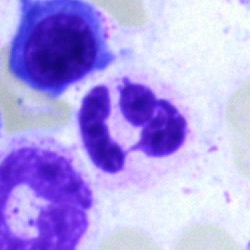

Morphological class: neutrophil (segmented).